Peripheral blood smear:
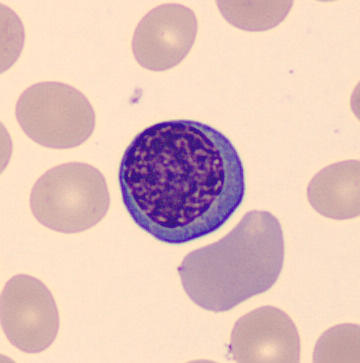

{"cell_type": "normoblast", "lineage": "erythroid"}